Field centered on one cell · bone marrow aspirate smear
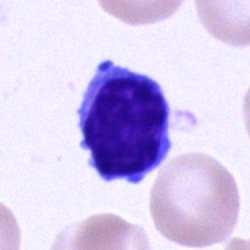Specimen: bone marrow aspirate smear.
Cell: lymphocyte.
Lineage: lymphoid.